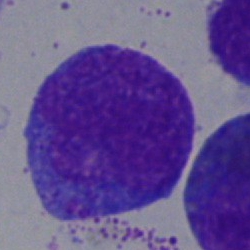

Specimen: bone marrow smear.
Classification: promyelocyte.
Lineage: myeloid.